Bone marrow smear
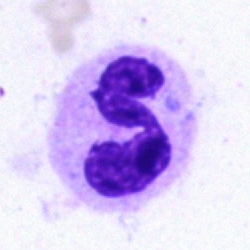Cell type — neutrophil (segmented).